Bone marrow smear; 40× objective, oil immersion; cell of interest centered in the field
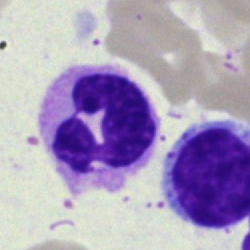The classification is segmented neutrophil.